Bone marrow smear:
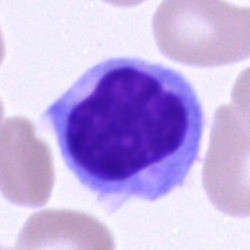
Cell type — lymphocyte.